Pappenheim-stained · 40× oil immersion · bone marrow smear
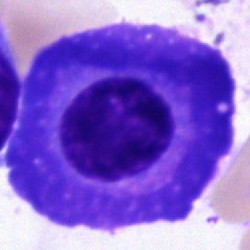

Showing a plasma cell.